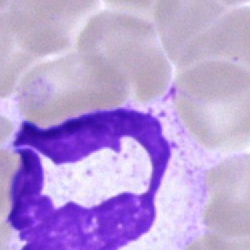

Specimen: bone marrow aspirate smear.
Morphological class: artefact.